Bone marrow smear — 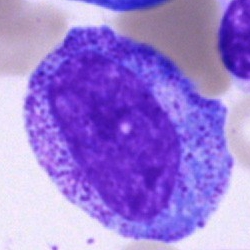
Cell at the center identified as a promyelocyte.